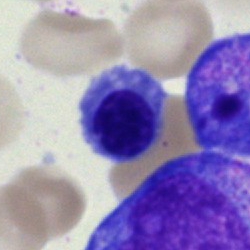 A nucleated red blood cell on a bone marrow smear.